Bone marrow smear.
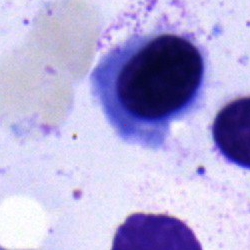The classification is normoblast.